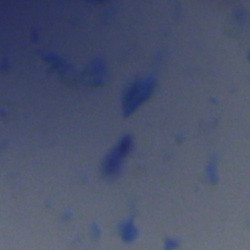
Bone marrow smear showing an artefact.